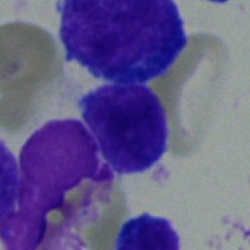 Cell = blast cell.